Bone marrow smear · 250×250
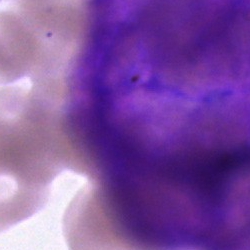

{"cell_type": "artifact"}